Bone marrow smear. MGG-stained: 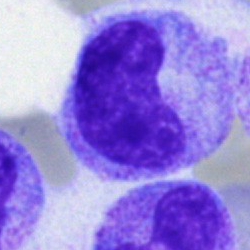
Q: What is shown here?
A: A metamyelocyte.